Brightfield, 40× oil-immersion objective. Bone marrow smear. May-Grünwald-Giemsa stain: 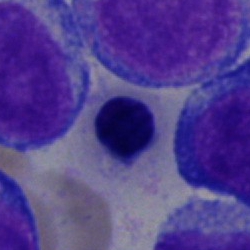Q: Which cell type is shown here?
A: It is a normoblast.